Bone marrow smear; 250×250 px; cropped around one cell — 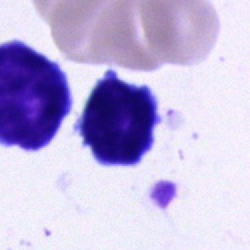
Morphology consistent with a lymphocyte.